Brightfield microscopy, 40× oil immersion · bone marrow aspirate smear: 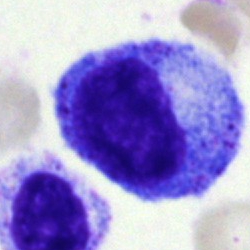Showing a promyelocyte.